Bone marrow aspirate smear
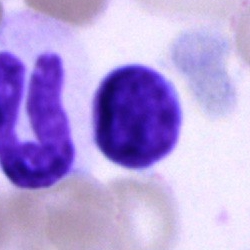 Morphological class — lymphocyte.